Bone marrow smear · brightfield, 40× oil-immersion objective
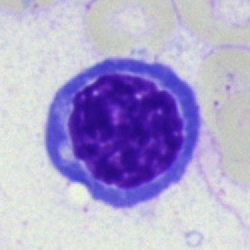
Impression → nucleated red blood cell.